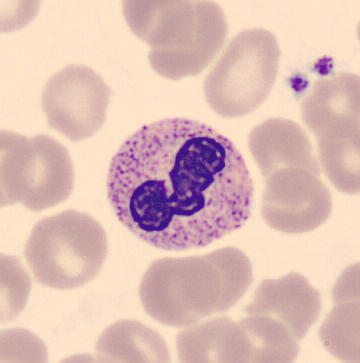

Specimen: peripheral blood film.
Cell type: band neutrophil.
Lineage: myeloid.